Bone marrow smear
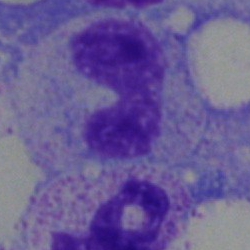
{"cell_type": "stab cell", "lineage": "myeloid"}